Bone marrow aspirate smear.
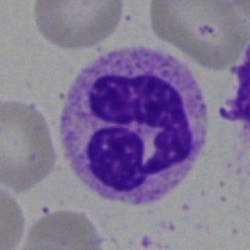
Cell: polymorphonuclear neutrophil.